40× objective, oil immersion; bone marrow aspirate smear:
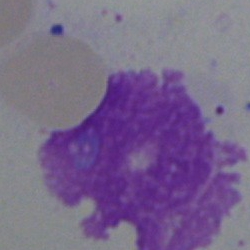
The classification is artifact.